Bone marrow aspirate smear.
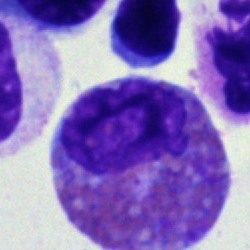Specimen: bone marrow aspirate smear.
Cell type: eosinophilic granulocyte.
Lineage: myeloid.